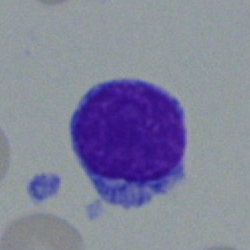

Morphology consistent with a lymphocyte.